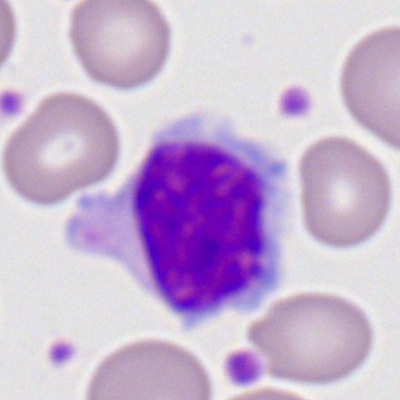Morphological class = lymphocyte.